Cropped around one cell. Bone marrow smear:
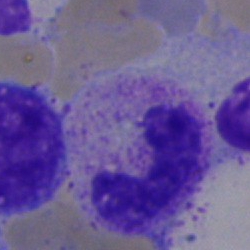Showing a stab cell.